MGG-stained; bone marrow smear; 250×250: 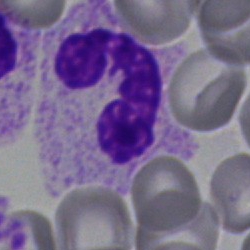

Morphology consistent with a neutrophil (segmented).